Brightfield, 40× oil-immersion objective · bone marrow smear · Pappenheim-stained:
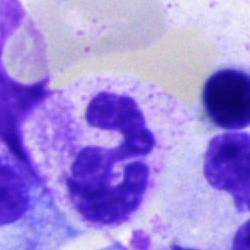The cell type is neutrophil (segmented).